Bone marrow smear
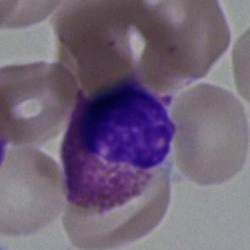
Q: Identify the cell.
A: An eosinophilic granulocyte.